Bone marrow aspirate smear:
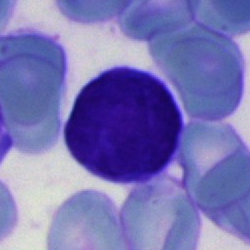

Morphological class = blast cell.